Single-cell crop. Bone marrow smear: 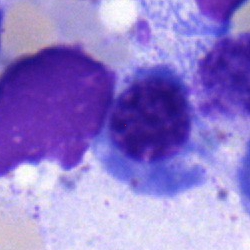

Cell at the center identified as an erythroblast.